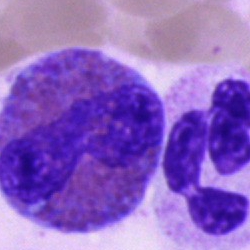 Impression — segmented neutrophil.